Bone marrow aspirate smear
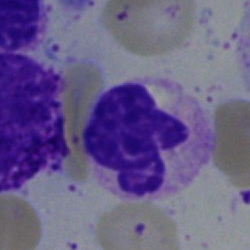This is a segmented neutrophil.